Bone marrow aspirate smear · cell of interest centered in the field:
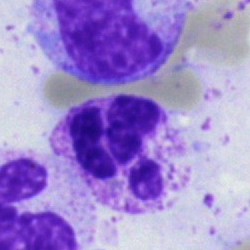
Morphology consistent with a neutrophil (segmented).